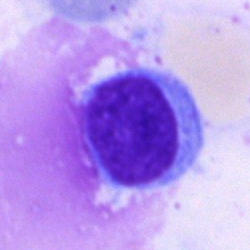 Specimen: bone marrow aspirate smear.
Morphological class: lymphocyte.